Bone marrow smear.
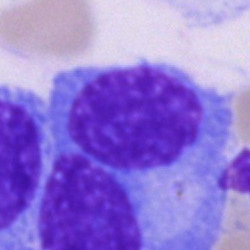 Showing a plasma cell.